Bone marrow aspirate smear. 250×250 — 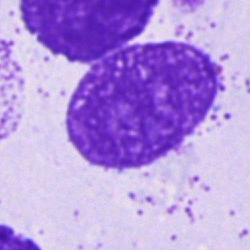 Morphology consistent with an artifact.